Bone marrow aspirate smear.
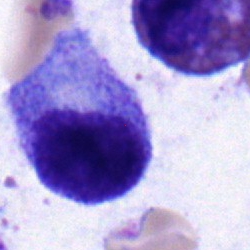Q: What is shown here?
A: It is a promyelocyte.